Bone marrow aspirate smear · brightfield microscopy, 40× oil immersion · 250 by 250 pixels: 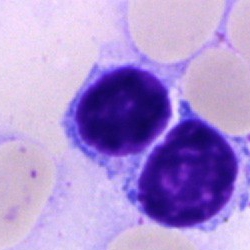Q: What is shown here?
A: Lymphocyte.